Bone marrow smear: 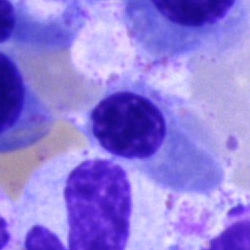 Specimen: bone marrow aspirate smear.
Cell type: nucleated red cell.